Bone marrow smear. Brightfield, 40× oil-immersion objective: 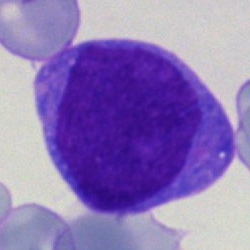

Morphological class: blast cell.